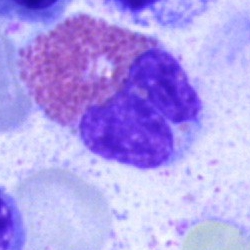Morphological class: eosinophilic granulocyte.